Cell of interest centered in the field. Bone marrow aspirate smear
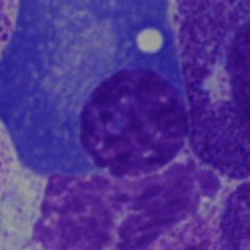

Showing a plasma cell.